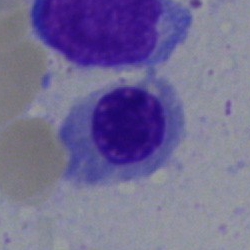 Impression — nucleated red cell.